Bone marrow smear:
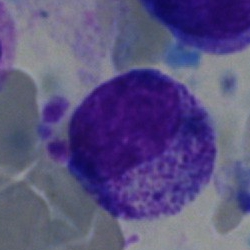

Impression → myelocyte.